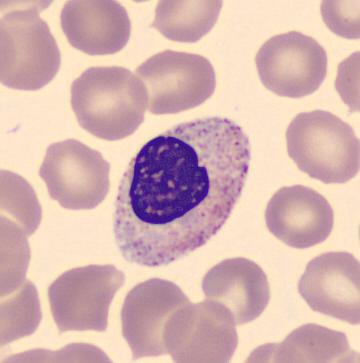 Specimen: peripheral blood film.
Morphological class: metamyelocyte.
Lineage: myeloid.
Cell of interest centered in the field.